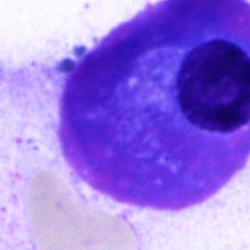

Specimen: bone marrow aspirate smear.
Cell type: plasmacyte.